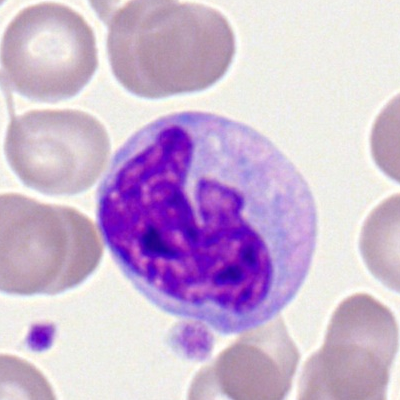 Morphological class: monocyte.